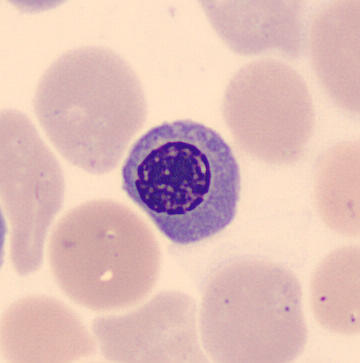
Identified as a nucleated red cell.